Bone marrow aspirate smear; MGG-stained
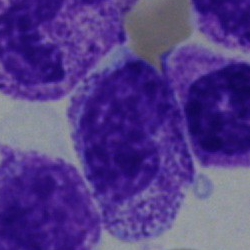 The morphological class is stab cell.